Bone marrow aspirate smear · May-Grünwald-Giemsa stain
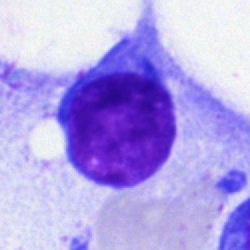

Morphology — blast cell.